Brightfield, 40× oil-immersion objective. Bone marrow smear:
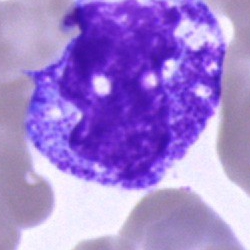 Morphological class: promyelocyte.